Bone marrow smear — 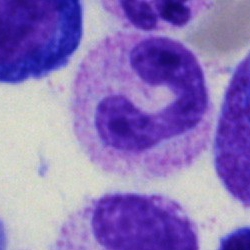
Showing a band-form neutrophil.